May-Grünwald-Giemsa stain. Cell of interest centered in the field. Bone marrow aspirate smear — 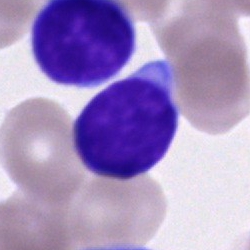

This is a lymphocyte.